Bone marrow smear:
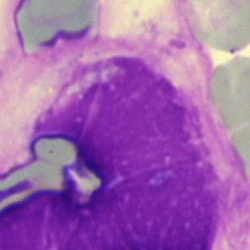 Morphology — artefact.